Bone marrow aspirate smear.
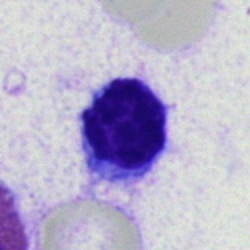Q: What cell is this?
A: This is a lymphocyte.